Bone marrow aspirate smear
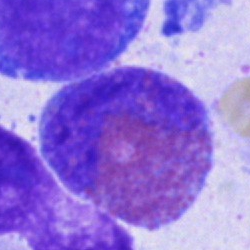Cell at the center identified as an eosinophilic granulocyte.